Brightfield microscopy, 40× oil immersion; bone marrow smear; 250 by 250 pixels — 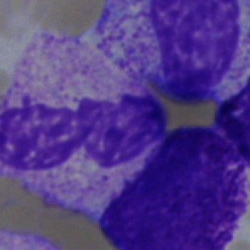

Morphology — band-form neutrophil.